Bone marrow aspirate smear. Cropped around one cell. MGG-stained: 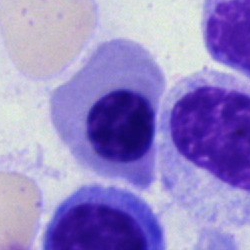
A nucleated red blood cell.